Bone marrow aspirate smear — 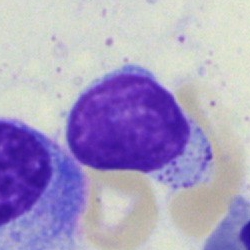 The morphological class is lymphocyte.